Bone marrow aspirate smear — 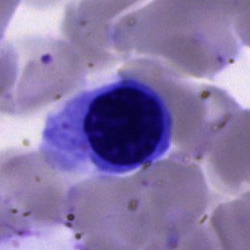
Morphology — nucleated red blood cell.